Bone marrow aspirate smear.
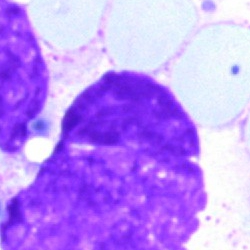
Q: What is shown here?
A: This is an artefact.